Bone marrow smear:
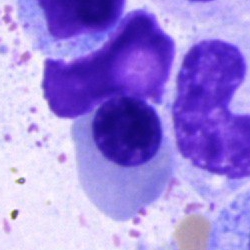

Classification — normoblast.